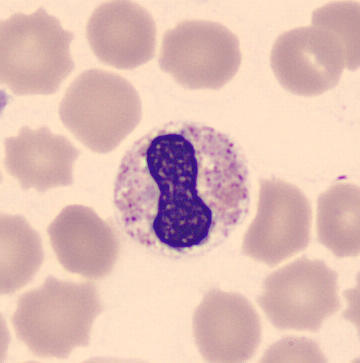Specimen: peripheral blood film.
Classification: band neutrophil.
Lineage: myeloid.